Bone marrow aspirate smear.
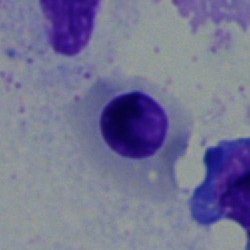

Q: What is the morphological classification of this cell?
A: It is a nucleated red blood cell.